Bone marrow smear · 40× objective, oil immersion
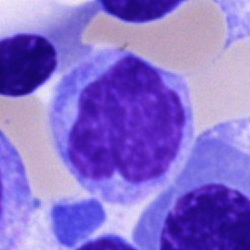 Q: What is the morphological classification of this cell?
A: It is a monocyte.